May-Grünwald-Giemsa/Pappenheim stain; bone marrow aspirate smear.
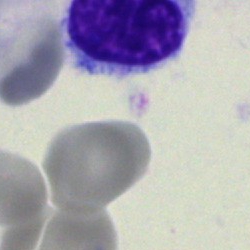 Cell type: artefact.